Field centered on one cell · bone marrow aspirate smear.
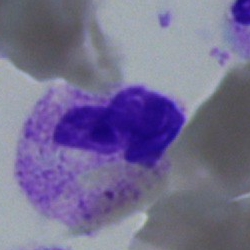

Showing a neutrophil (segmented).